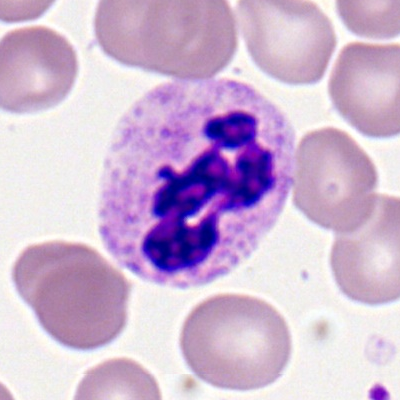
Specimen: peripheral blood smear.
Morphological class: segmented neutrophil.
Lineage: myeloid.